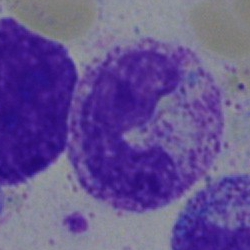

Morphology — stab cell.